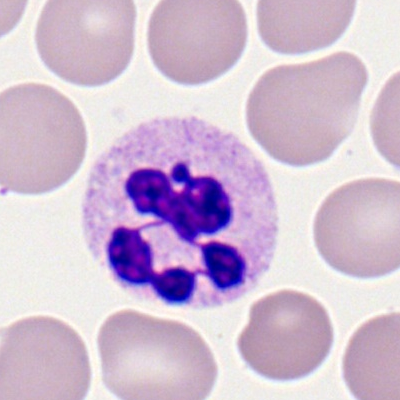
Q: What is the morphological classification of this cell?
A: A segmented neutrophil.